250×250 · bone marrow aspirate smear · field centered on one cell: 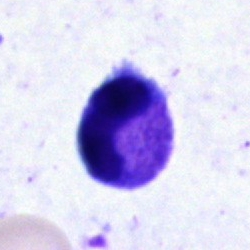 Q: Which cell type is shown here?
A: Neutrophil (segmented).